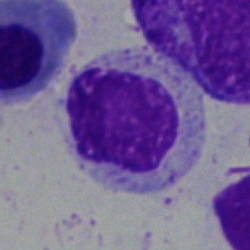Specimen: bone marrow smear.
Cell: myelocyte.
Lineage: myeloid.